250 by 250 pixels · bone marrow aspirate smear · May-Grünwald-Giemsa/Pappenheim stain.
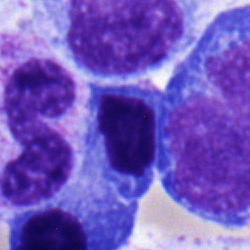Morphology — metamyelocyte.